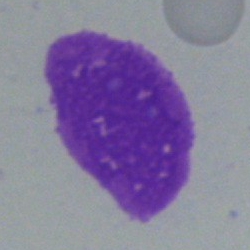
Specimen: bone marrow smear.
Classification: artefact.